Bone marrow aspirate smear
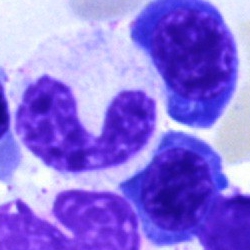

Cell = band-form neutrophil.